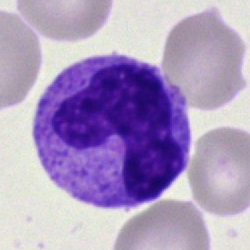

This is a stab cell.